Bone marrow smear: 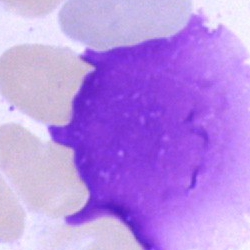

The cell shown is an artefact.